Bone marrow aspirate smear: 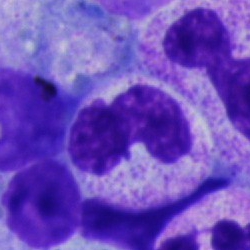Morphological class — neutrophil (segmented).